100× oil immersion, 14.14 px/µm; peripheral blood smear:
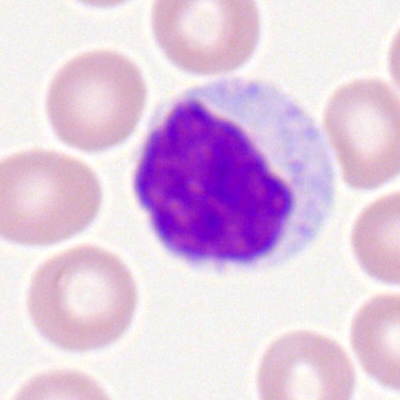Lymphocyte.